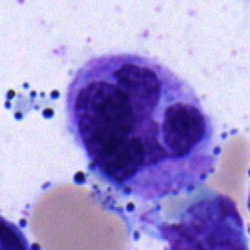Bone marrow smear showing a monocyte.